Peripheral blood film. 400×400 px — 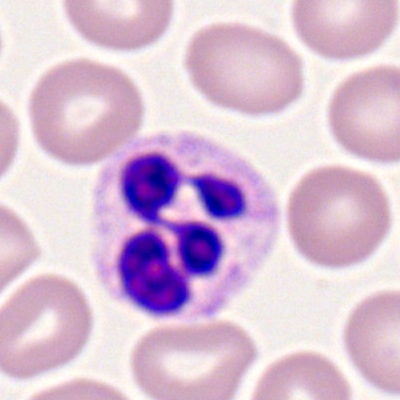Classification: neutrophil (segmented).